Brightfield microscopy, 40× oil immersion; bone marrow aspirate smear; 250 by 250 pixels.
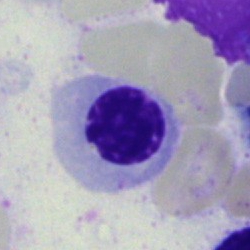 Specimen: bone marrow aspirate smear.
Cell: erythroblast.
Lineage: erythroid.